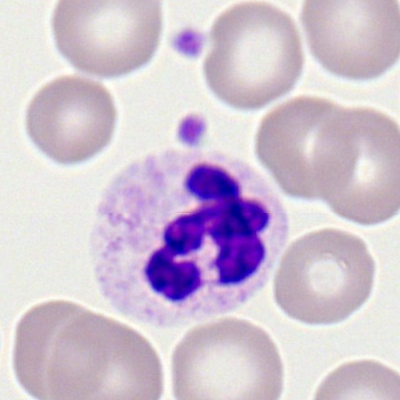Morphological class — neutrophil (segmented).